Brightfield, 40× oil-immersion objective. May-Grünwald-Giemsa stain. Bone marrow aspirate smear:
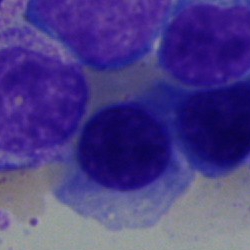
Cell at the center identified as an erythroblast.